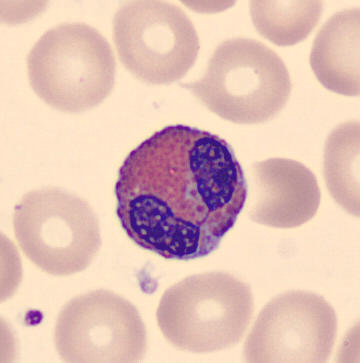
Morphology consistent with an eosinophilic granulocyte.